Peripheral blood film.
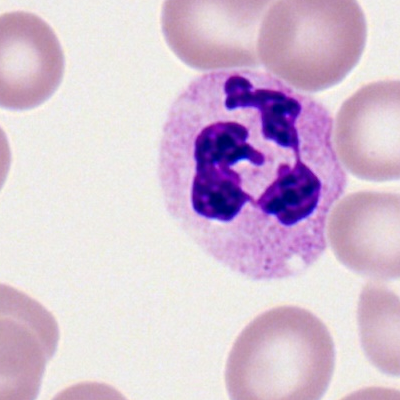

This is a polymorphonuclear neutrophil.